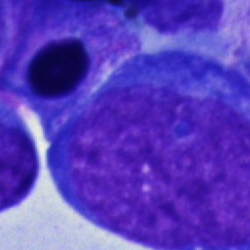

A blast cell.